MGG-stained · bone marrow smear: 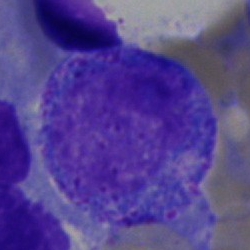
The cell shown is a promyelocyte.